Single-cell crop; bone marrow aspirate smear.
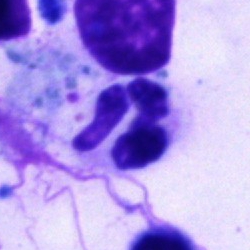 Morphology consistent with a polymorphonuclear neutrophil.